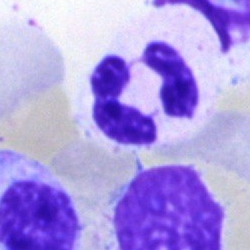 Q: What type of cell is this?
A: A neutrophil (segmented).